May-Grünwald-Giemsa stain. 250 by 250 pixels. Bone marrow smear:
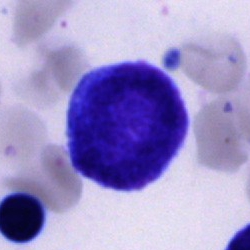

Specimen: bone marrow smear.
Morphological class: unidentifiable cell.